40× oil immersion. Image size 250×250. Bone marrow smear — 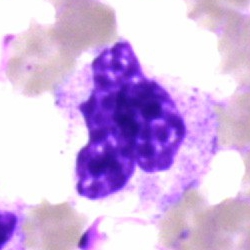Specimen: bone marrow smear.
Morphological class: segmented neutrophil.
Lineage: myeloid.